Peripheral blood smear:
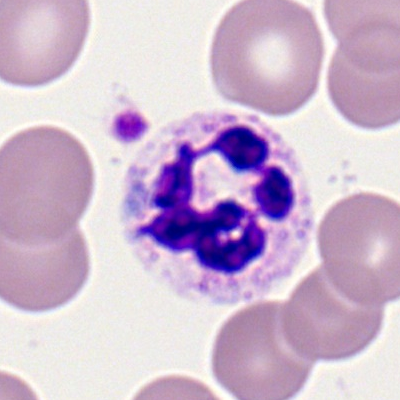

Q: What cell is this?
A: This is a neutrophil (segmented).